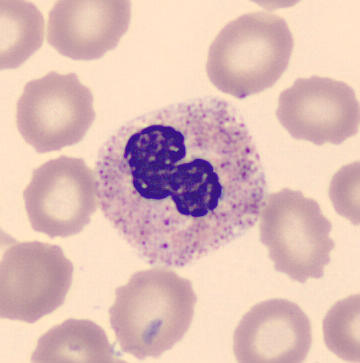 Acquisition: Peripheral blood smear. Imaged on a CellaVision DM96 analyser.
Impression → neutrophil (segmented).